250 by 250 pixels · cell of interest centered in the field · bone marrow smear — 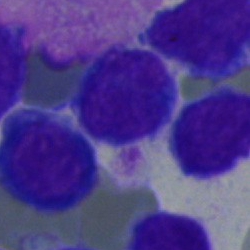
Morphology → lymphocyte.